Bone marrow smear; 250×250.
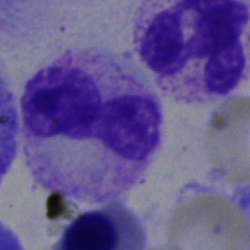 {"cell_type": "neutrophil (segmented)"}